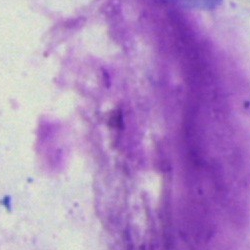
Showing an artifact.